Bone marrow smear. Single-cell crop.
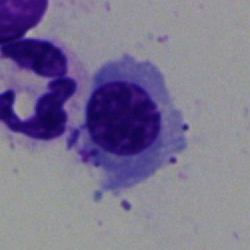 Showing a nucleated red cell.